Bone marrow aspirate smear; cell of interest centered in the field
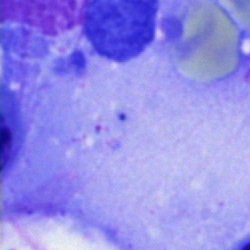
This is an artefact.